Peripheral blood smear
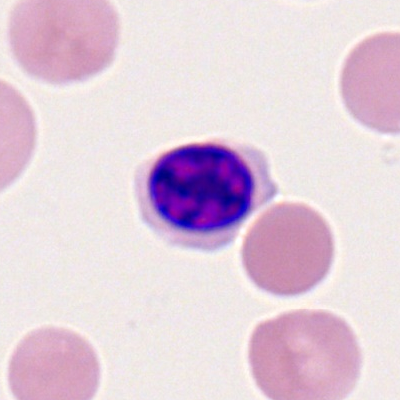 Morphology consistent with an erythroblast.